Bone marrow smear
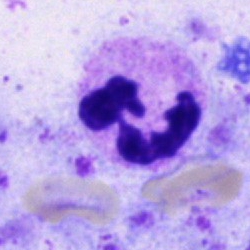 Morphology — segmented neutrophil.